Bone marrow aspirate smear. Brightfield, 40× oil-immersion objective
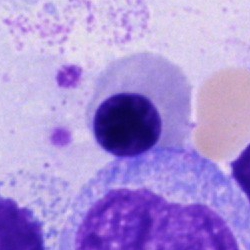 Morphology → normoblast.